Cropped around one cell · bone marrow aspirate smear · brightfield, 40× oil-immersion objective:
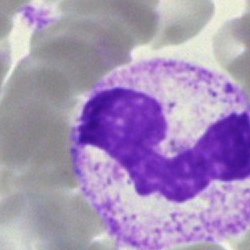Morphological class — segmented neutrophil.